MGG-stained · bone marrow smear — 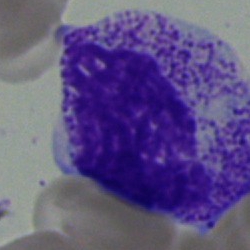 The cell shown is a myelocyte.